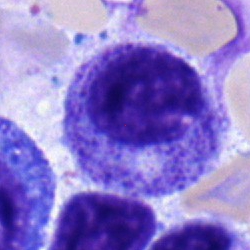 Q: What is shown here?
A: This is a myelocyte.